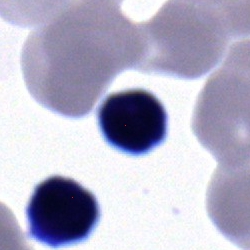
Bone marrow smear showing a lymphocyte.